40× oil immersion; cropped around one cell; bone marrow smear.
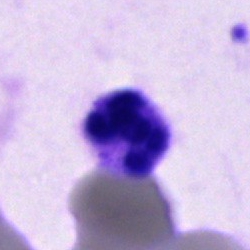

Q: What cell is this?
A: A polymorphonuclear neutrophil.